Bone marrow aspirate smear. Pappenheim-stained. Single-cell crop:
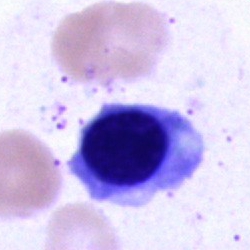A promyelocyte.